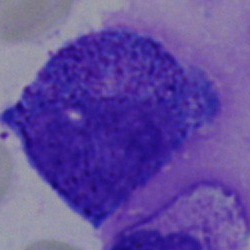

Q: What cell is this?
A: A progranulocyte.